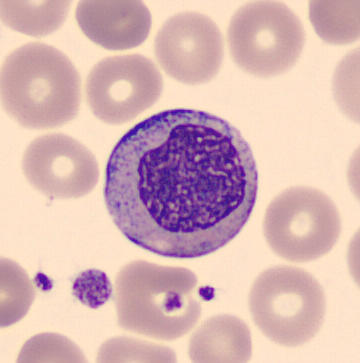Preparation: Peripheral blood film.

The cell shown is a myelocyte.